Bone marrow smear · brightfield, 40× oil-immersion objective: 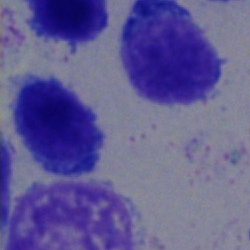 Cell type: lymphocyte.